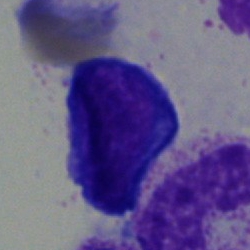
Classification: lymphocyte.